Bone marrow aspirate smear.
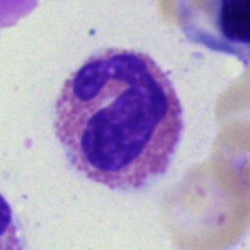

This is an eosinophilic granulocyte.